Bone marrow aspirate smear
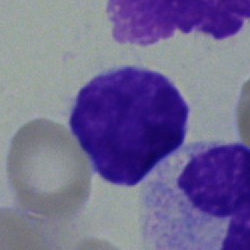Specimen: bone marrow smear.
Cell: lymphocyte.
Lineage: lymphoid.